Bone marrow aspirate smear; cell of interest centered in the field; 40× objective, oil immersion — 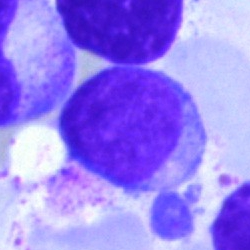
Impression → lymphocyte.